May-Grünwald-Giemsa stain; bone marrow smear
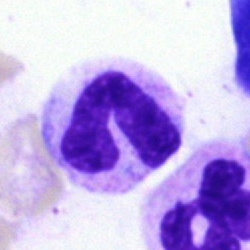This is a band-form neutrophil.